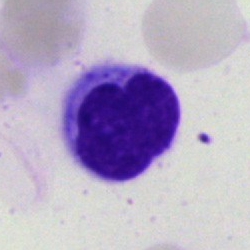 Q: What is the morphological classification of this cell?
A: It is a lymphocyte.